Bone marrow aspirate smear: 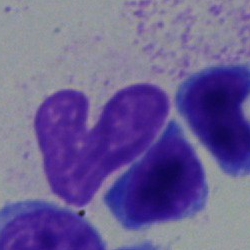

Q: What type of cell is this?
A: It is a band-form neutrophil.